Bone marrow smear.
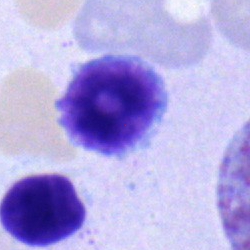
This is a lymphocyte.